Bone marrow aspirate smear. 250 by 250 pixels. Brightfield, 40× oil-immersion objective:
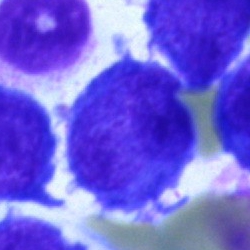

Showing a blast cell.